Field centered on one cell. Bone marrow smear
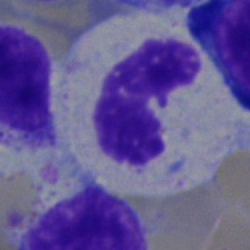
{"cell_type": "neutrophil (band)"}